Bone marrow smear; cell of interest centered in the field
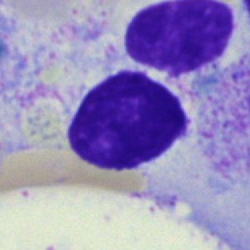
Classification: lymphocyte.